Bone marrow smear:
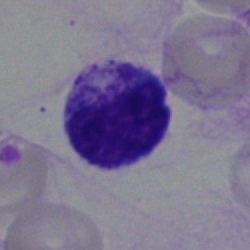
Q: Identify the cell.
A: This is a myelocyte.